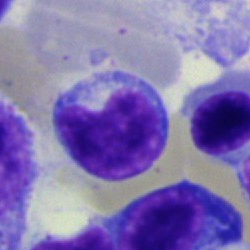

Morphology → lymphocyte.